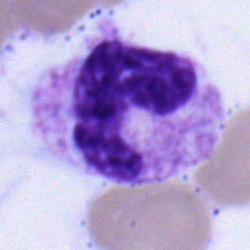
Morphological class — polymorphonuclear neutrophil.